Bone marrow smear · field centered on one cell — 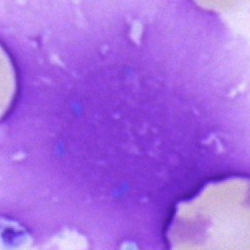Classification: artifact.